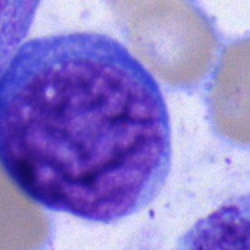

Impression — blast.